Bone marrow smear · MGG-stained
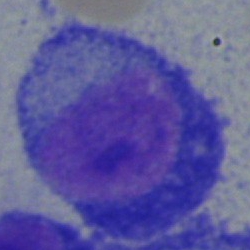
Cell: plasma cell.